Bone marrow aspirate smear; cell of interest centered in the field; 250×250 px.
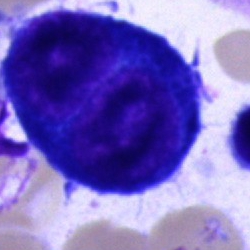{"cell_type": "proerythroblast"}